Bone marrow aspirate smear — 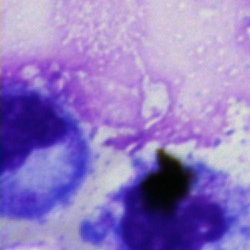
Showing an artifact.